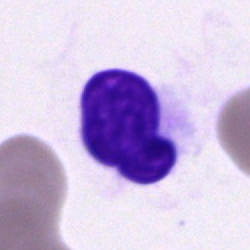
Unidentifiable cell.